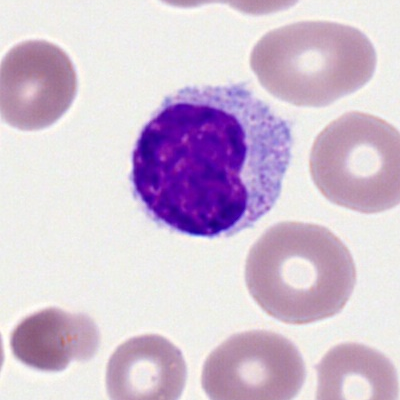
Specimen: peripheral blood smear.
Cell type: lymphocyte.